May-Grünwald-Giemsa/Pappenheim stain · bone marrow aspirate smear
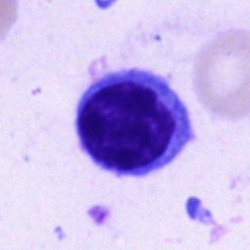

A lymphocyte.